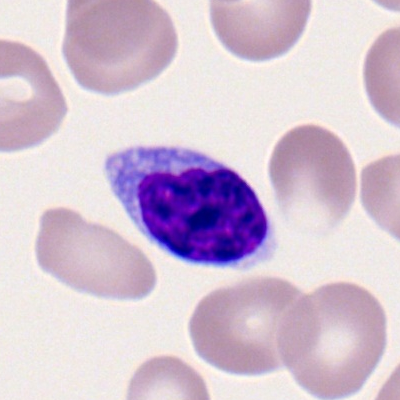

The cell shown is a lymphocyte.